Bone marrow aspirate smear: 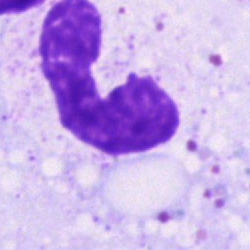The cell is artefact.